MGG-stained · bone marrow aspirate smear:
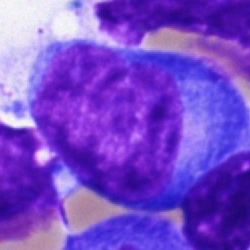
A blast cell.